250×250. Bone marrow aspirate smear. May-Grünwald-Giemsa stain
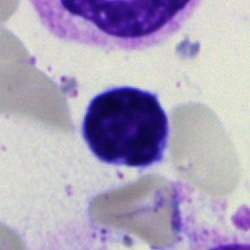 Cell at the center identified as a lymphocyte.